Bone marrow smear
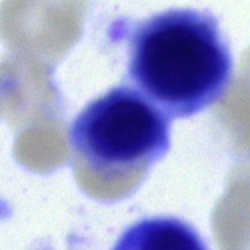 Specimen: bone marrow smear.
Morphological class: erythroblast.